250×250 px · bone marrow smear.
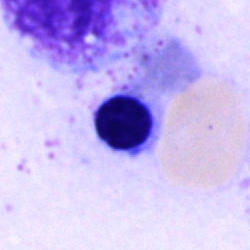 Specimen: bone marrow smear.
Cell type: erythroblast.